Bone marrow smear — 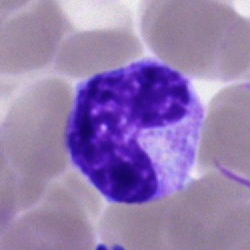

The cell is metamyelocyte.